250 by 250 pixels · bone marrow aspirate smear.
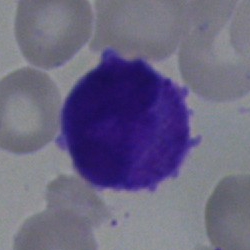Q: Identify the cell.
A: A blast cell.